400 by 400 pixels. Peripheral blood smear. Brightfield, 100× oil-immersion objective.
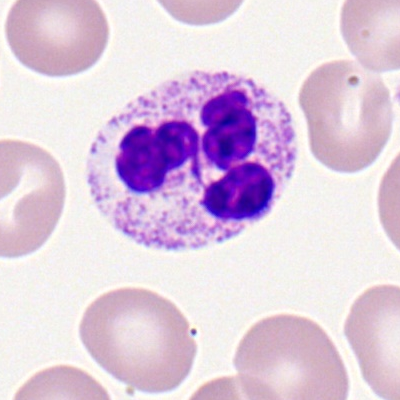

This is a polymorphonuclear neutrophil.